Bone marrow smear; 250×250 px; single-cell crop:
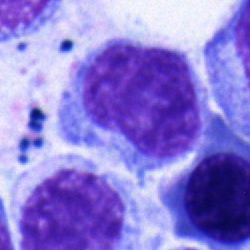 Classification = monocyte.